MGG-stained · bone marrow aspirate smear · 250 by 250 pixels.
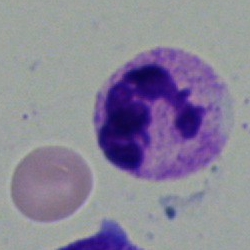

Q: What is the morphological classification of this cell?
A: A neutrophil (segmented).